Bone marrow smear — 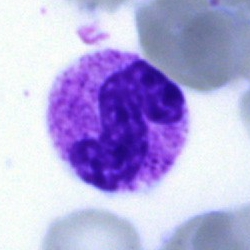
A band neutrophil.